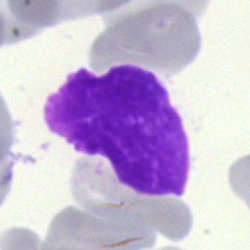Q: What is the morphological classification of this cell?
A: This is a smudge cell.